Bone marrow smear.
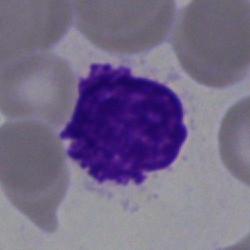 Cell at the center identified as an artefact.